Bone marrow aspirate smear
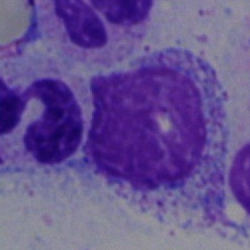
An artefact.